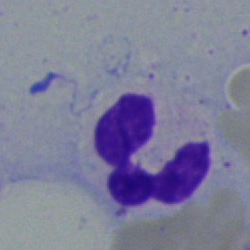
Q: What cell is this?
A: This is a segmented neutrophil.